Bone marrow smear · May-Grünwald-Giemsa/Pappenheim stain.
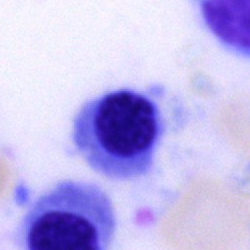Cell: erythroblast.